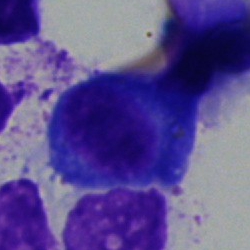
Morphology → plasma cell.